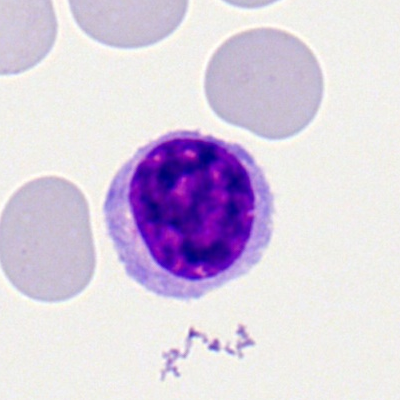

A lymphocyte.